Bone marrow aspirate smear: 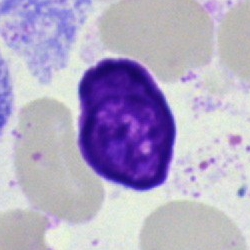
Morphology consistent with an artefact.